Brightfield, 40× oil-immersion objective · bone marrow aspirate smear: 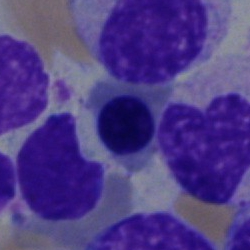 The cell type is erythroblast.